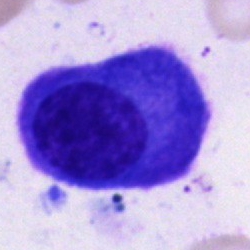 Q: What type of cell is this?
A: Plasmacyte.